Image size 250×250; bone marrow smear — 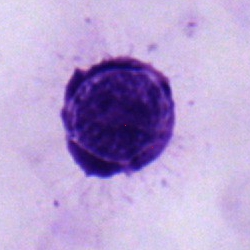

The cell type is band-form neutrophil.